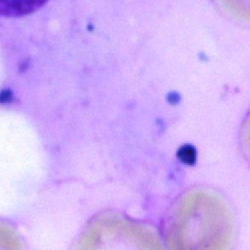 {"cell_type": "artefact"}